Peripheral blood film: 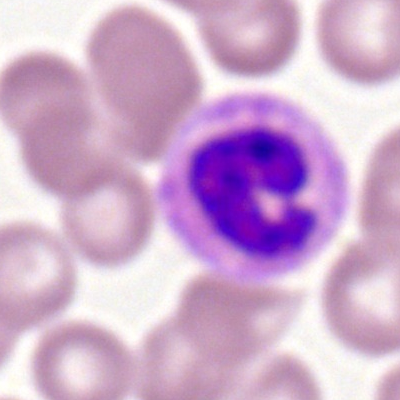 Morphology consistent with a polymorphonuclear neutrophil.